Bone marrow aspirate smear: 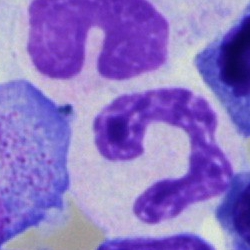

Cell at the center identified as a neutrophil (segmented).